Bone marrow smear — 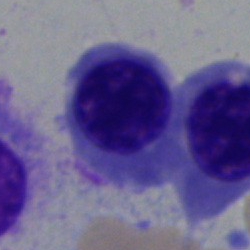

Morphological class: erythroblast.